Bone marrow smear — 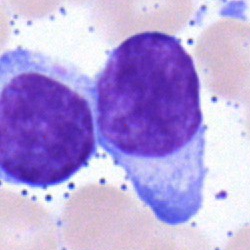
Specimen: bone marrow smear.
Morphological class: lymphocyte.
Lineage: lymphoid.